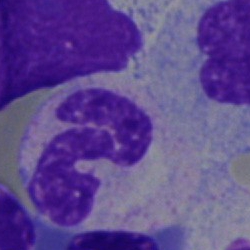
{"cell_type": "neutrophil (segmented)"}